MGG-stained. Bone marrow smear — 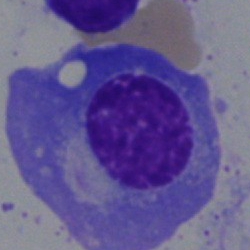 Cell: plasma cell.